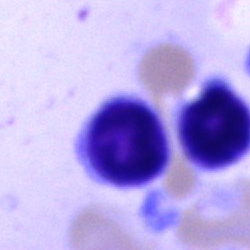

Specimen: bone marrow smear.
Cell: lymphocyte.
Lineage: lymphoid.